40× objective, oil immersion; 250×250; bone marrow smear — 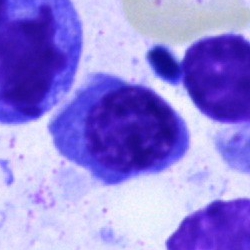Showing an erythroblast.